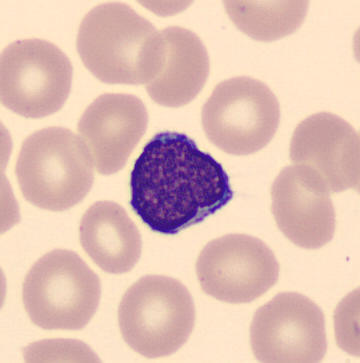
Specimen: peripheral blood smear.
Morphological class: lymphocyte.
Lineage: lymphoid.